Bone marrow smear. 250 by 250 pixels. May-Grünwald-Giemsa stain: 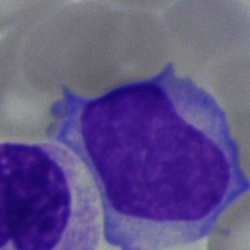
This is a blast.